Bone marrow aspirate smear · 250 by 250 pixels — 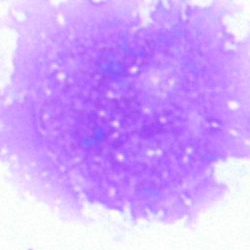

Q: What is shown here?
A: Artefact.